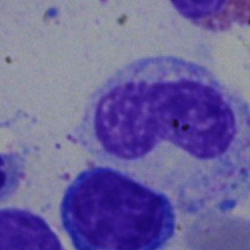 Impression → band neutrophil.